Bone marrow aspirate smear
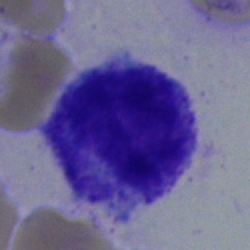 Showing a myelocyte.